Bone marrow aspirate smear: 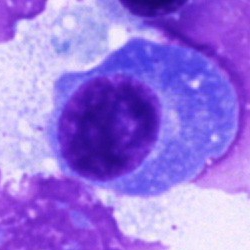Impression → plasmacyte.